Bone marrow smear. 250×250 px:
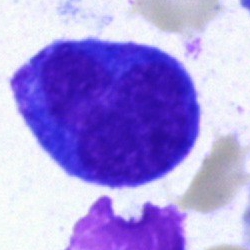The cell shown is a normoblast.